Bone marrow aspirate smear: 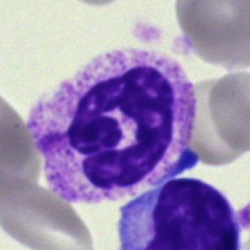

Q: What cell is this?
A: A neutrophil (segmented).